Bone marrow smear: 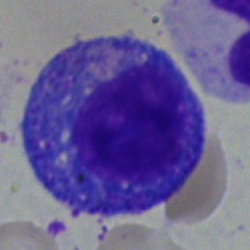
The cell shown is a progranulocyte.